Bone marrow smear
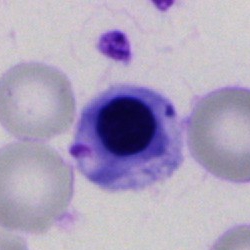

Classification — nucleated red blood cell.